Bone marrow smear
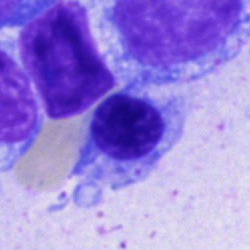 A nucleated red blood cell.